400×400 px · peripheral blood smear: 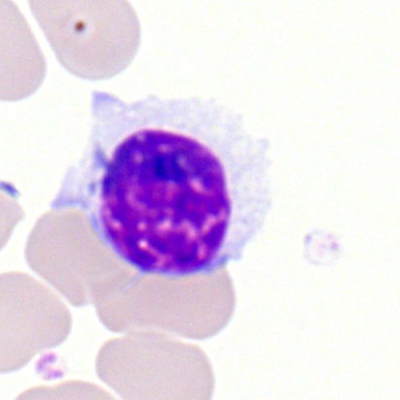

Impression — typical lymphocyte.